Image size 250×250; bone marrow aspirate smear
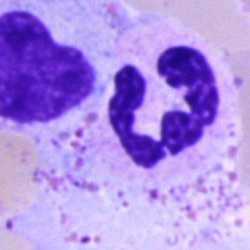A segmented neutrophil.